May-Grünwald-Giemsa stain · bone marrow smear
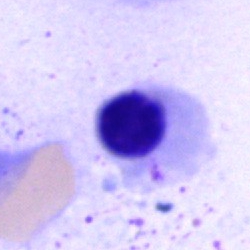
Morphology consistent with a nucleated red cell.